Peripheral blood film — 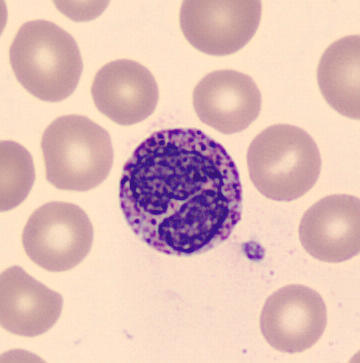 {"cell_type": "basophil", "lineage": "myeloid"}